Bone marrow aspirate smear. Field centered on one cell — 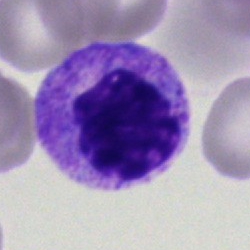 Morphological class — myelocyte.